Bone marrow smear · image size 250×250.
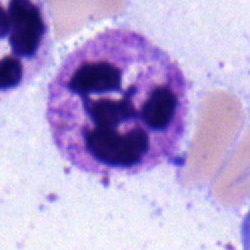
Showing a neutrophil (segmented).